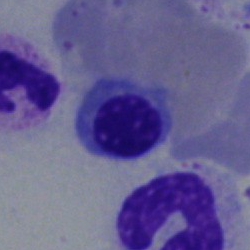Q: What cell is this?
A: This is a nucleated red blood cell.